Bone marrow aspirate smear
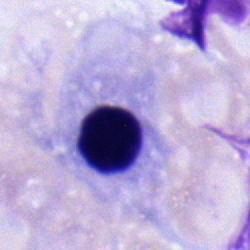 Q: What cell is this?
A: This is a nucleated red blood cell.